Bone marrow smear:
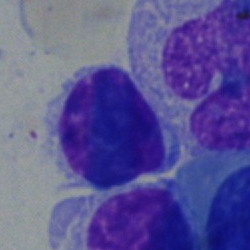Morphology consistent with a lymphocyte.